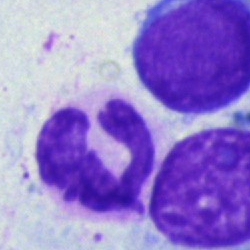
Impression — segmented neutrophil.